Bone marrow smear — 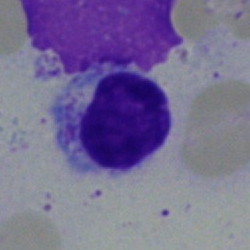 A lymphocyte.